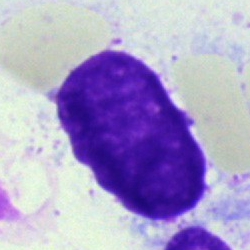 An artifact on a bone marrow smear.